Bone marrow aspirate smear:
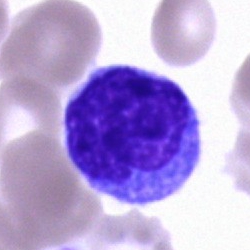

Q: What is shown here?
A: This is a monocyte.